May-Grünwald-Giemsa stain · bone marrow smear.
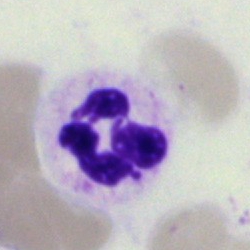 Q: Which cell type is shown here?
A: A neutrophil (segmented).